Bone marrow smear · brightfield, 40× oil-immersion objective:
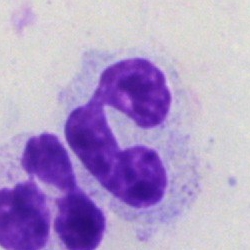 Morphology → neutrophil (segmented).